Bone marrow aspirate smear
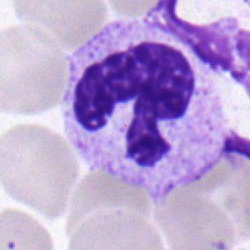

Q: Identify the cell.
A: Segmented neutrophil.